Bone marrow aspirate smear
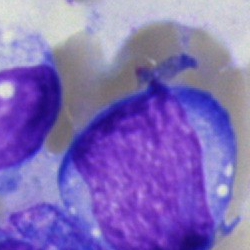
Classification — blast cell.